Peripheral blood smear — 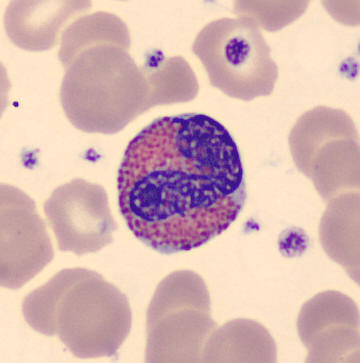Cell = eosinophilic granulocyte.